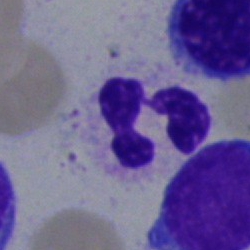

Cell = segmented neutrophil.